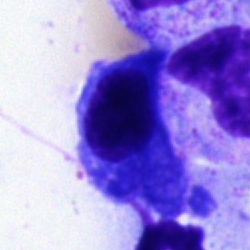The classification is plasma cell.